Bone marrow smear
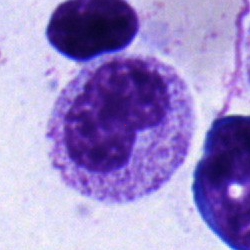This is a metamyelocyte.